Single-cell crop · bone marrow smear · brightfield, 40× oil-immersion objective: 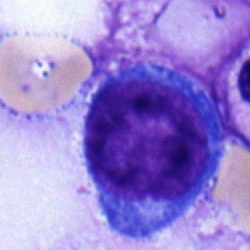Morphology → pronormoblast.